Bone marrow smear
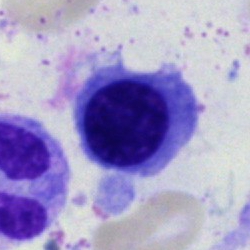
Q: What type of cell is this?
A: This is a nucleated red blood cell.